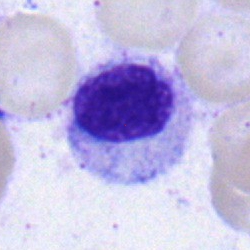

Lymphocyte.